Bone marrow smear; single-cell crop; brightfield, 40× oil-immersion objective — 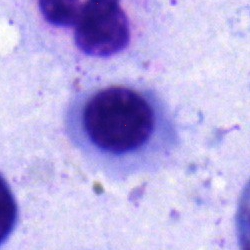

This is a nucleated red cell.